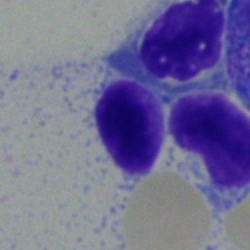 Bone marrow smear showing a lymphocyte.